Brightfield microscopy, 40× oil immersion. Bone marrow aspirate smear: 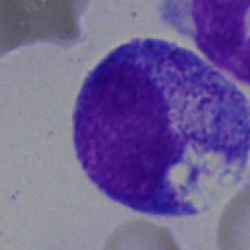
Q: What type of cell is this?
A: This is a promyelocyte.